Bone marrow aspirate smear · MGG-stained: 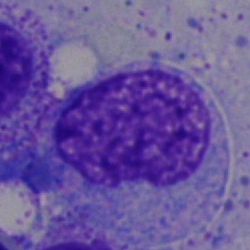Cell type: myelocyte.